Bone marrow aspirate smear. Image size 250×250: 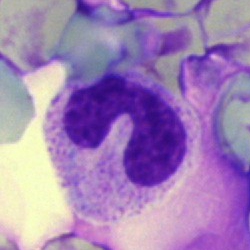This is a band neutrophil.